Bone marrow smear: 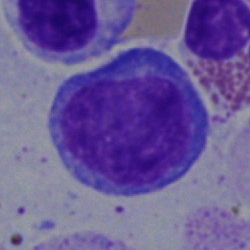
Specimen: bone marrow aspirate smear.
Morphological class: lymphocyte.
Lineage: lymphoid.